Bone marrow smear · 250×250 px:
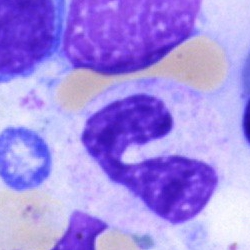The cell shown is a neutrophil (segmented).